Bone marrow aspirate smear · May-Grünwald-Giemsa stain
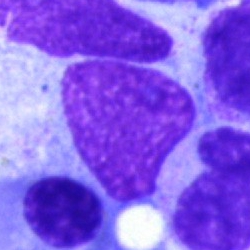 {"cell_type": "artifact"}